Bone marrow smear
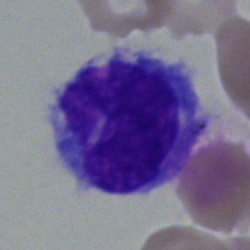A monocyte.